Bone marrow aspirate smear · Pappenheim-stained: 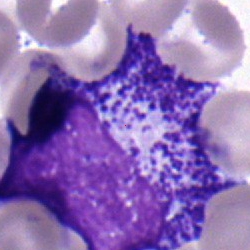 Morphological class — promyelocyte.